Bone marrow smear:
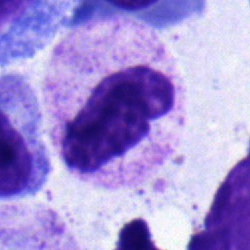Q: Which cell type is shown here?
A: This is a polymorphonuclear neutrophil.